40× objective, oil immersion · bone marrow aspirate smear.
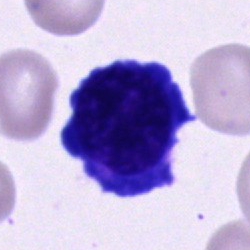

Q: What is shown here?
A: Nucleated red blood cell.